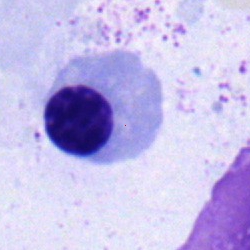 Morphological class = erythroblast.